Bone marrow smear. 250 by 250 pixels. Field centered on one cell.
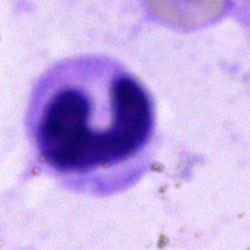

Cell type — stab cell.